Bone marrow smear. 40× oil immersion — 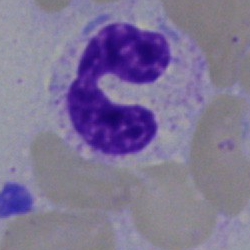

Q: What cell is this?
A: A segmented neutrophil.